May-Grünwald-Giemsa stain; bone marrow aspirate smear; cropped around one cell:
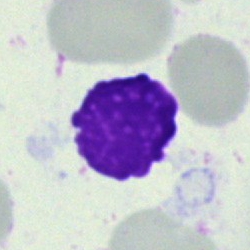 Q: What is shown here?
A: This is an artifact.